MGG-stained. Bone marrow smear: 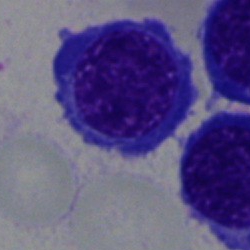
Classification — erythroblast.